Peripheral blood film:
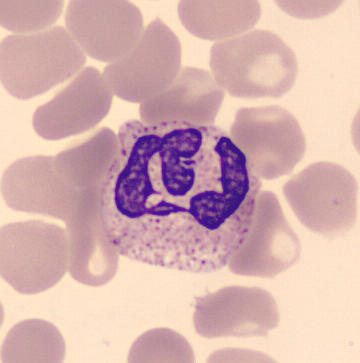

Classification: polymorphonuclear neutrophil.